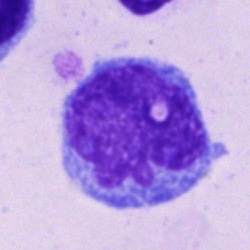

Bone marrow aspirate smear, cell at the center — monocyte.